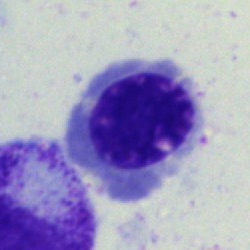Q: What is shown here?
A: This is a normoblast.